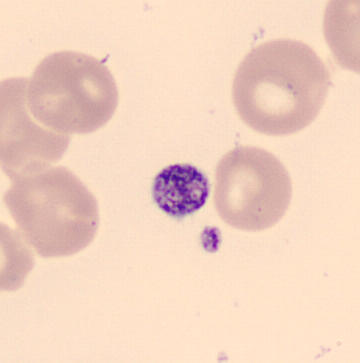 Q: What is shown here?
A: This is a thrombocyte.